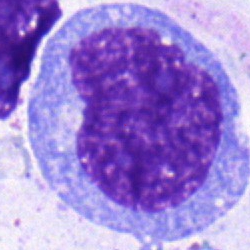

Morphological class — monocyte.